250×250; bone marrow smear — 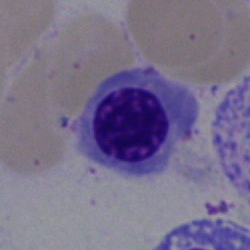Cell type: nucleated red cell.